Bone marrow smear: 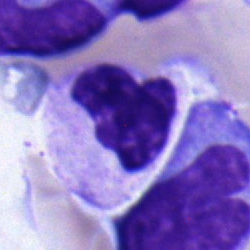Classification — metamyelocyte.